Bone marrow smear:
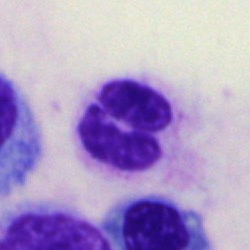
Cell = segmented neutrophil.